40× oil immersion; bone marrow aspirate smear; cropped around one cell — 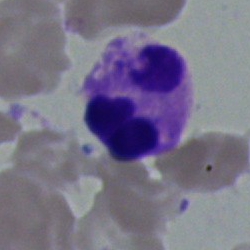The cell is neutrophil (segmented).